MGG-stained. Bone marrow smear — 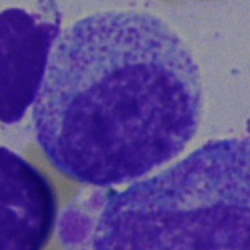
This is a myelocyte.